Bone marrow aspirate smear; May-Grünwald-Giemsa/Pappenheim stain:
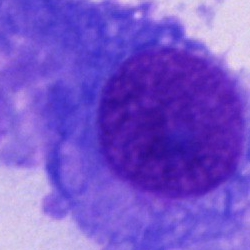Impression — other cell type.